MGG-stained; bone marrow smear
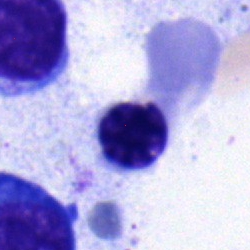

Specimen: bone marrow aspirate smear.
Cell type: normoblast.
Lineage: erythroid.